40× objective, oil immersion. Bone marrow smear.
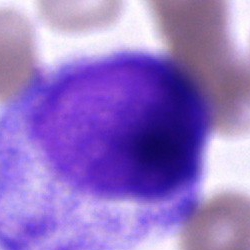This is an unidentifiable cell.